Bone marrow aspirate smear — 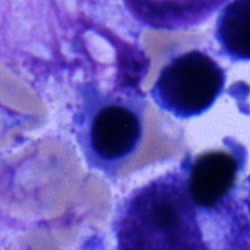

Erythroblast.